Bone marrow aspirate smear.
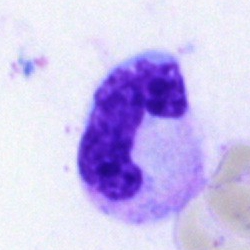Classification — polymorphonuclear neutrophil.